Bone marrow smear · May-Grünwald-Giemsa/Pappenheim stain
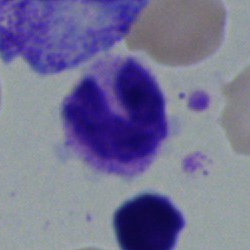 Specimen: bone marrow aspirate smear.
Cell: band-form neutrophil.
Lineage: myeloid.